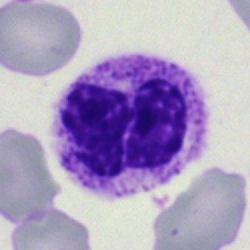Morphological class — polymorphonuclear neutrophil.